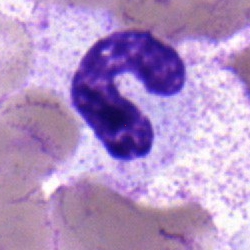 Q: Identify the cell.
A: It is a neutrophil (band).